Bone marrow aspirate smear: 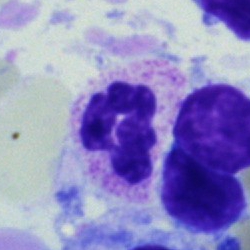

Q: What is shown here?
A: It is a polymorphonuclear neutrophil.